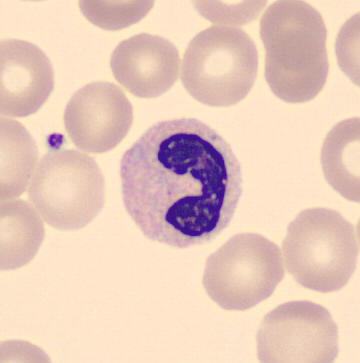Specimen: peripheral blood smear.
Cell: stab cell.
Lineage: myeloid.